Cropped around one cell. 40× oil immersion. Bone marrow smear:
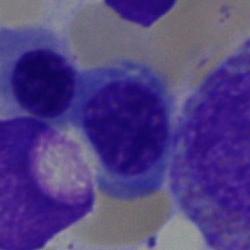Specimen: bone marrow aspirate smear.
Classification: erythroblast.